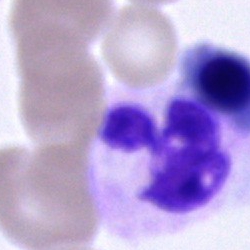 {"cell_type": "segmented neutrophil"}